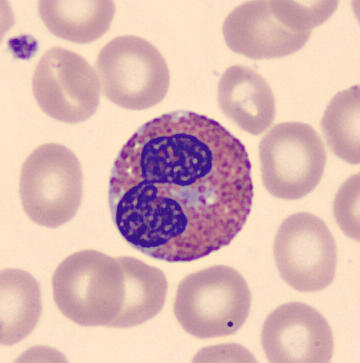
The morphological class is eosinophil. Acquisition: Peripheral blood film.